Bone marrow aspirate smear
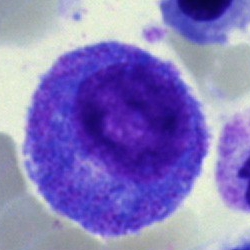

Showing a promyelocyte.